Brightfield microscopy, 40× oil immersion · bone marrow aspirate smear: 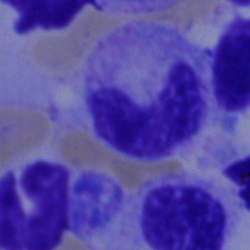

Impression → neutrophil (band).